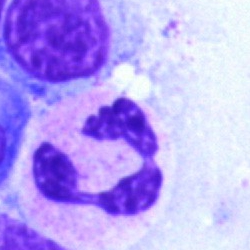

Q: What is the morphological classification of this cell?
A: This is a polymorphonuclear neutrophil.